Bone marrow aspirate smear
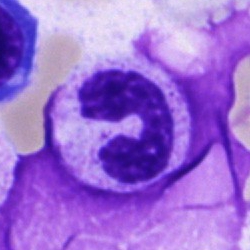 Q: What is shown here?
A: A neutrophil (band).